Bone marrow smear — 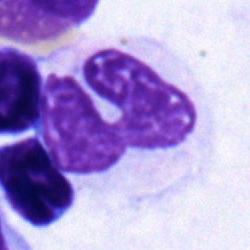

The cell type is band neutrophil.